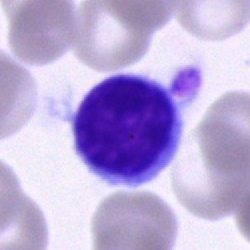 Morphological class = lymphocyte.